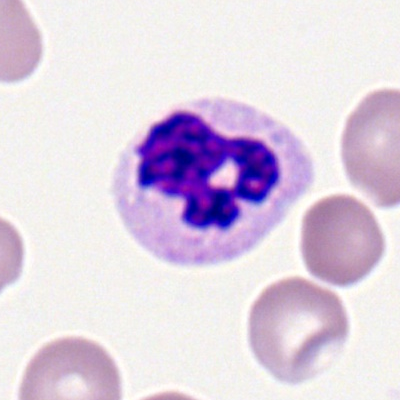
Cell: segmented neutrophil.